Peripheral blood smear · brightfield, 100× oil-immersion objective
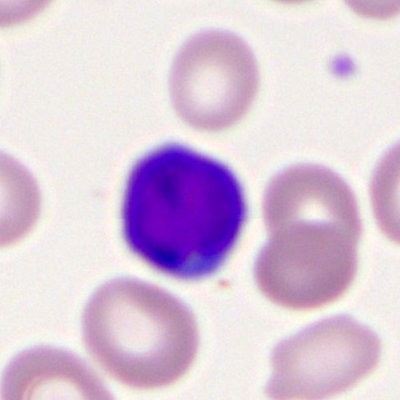

Morphological class: typical lymphocyte.